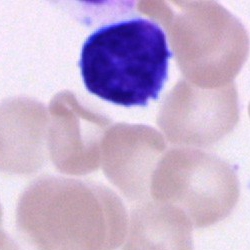Cell type — lymphocyte.